Bone marrow smear — 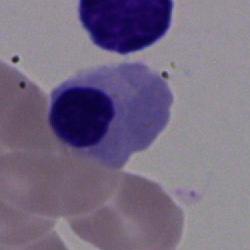

This is a nucleated red cell.